Bone marrow aspirate smear — 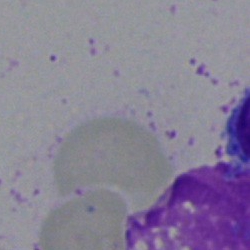

This is an artifact.